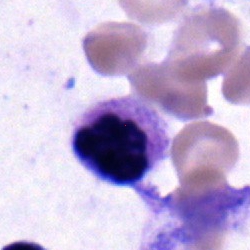 A segmented neutrophil on a bone marrow smear.